May-Grünwald-Giemsa stain · bone marrow smear
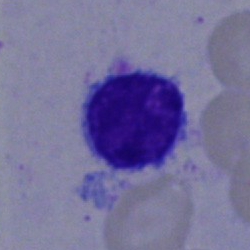

Morphological class — lymphocyte.